Peripheral blood film — 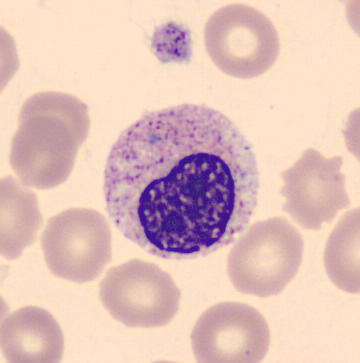

Cell type — metamyelocyte.